Bone marrow aspirate smear; cell of interest centered in the field.
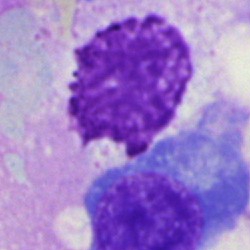

Morphology → artefact.